Peripheral blood smear:
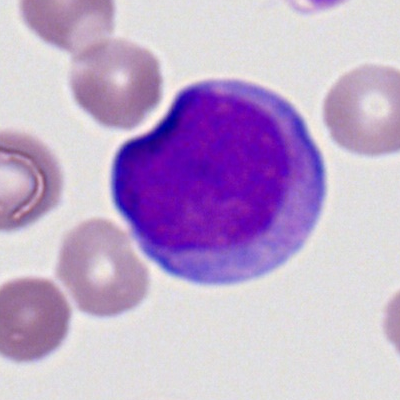

Morphology consistent with a myeloid blast.